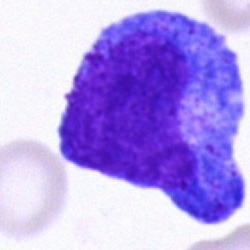
Specimen: bone marrow aspirate smear.
Cell type: progranulocyte.
Lineage: myeloid.